Bone marrow aspirate smear; 40× oil immersion; May-Grünwald-Giemsa/Pappenheim stain — 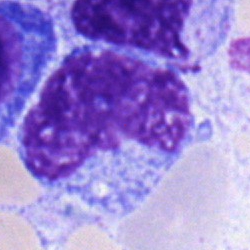The cell type is monocyte.